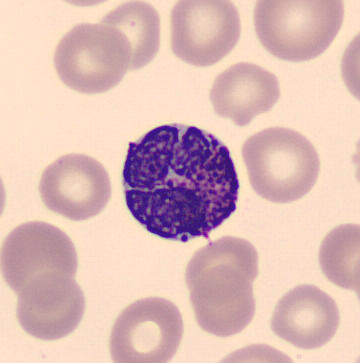

Cell: basophilic granulocyte.